Bone marrow smear
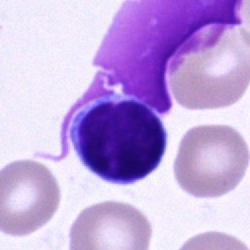

Morphology consistent with a lymphocyte.